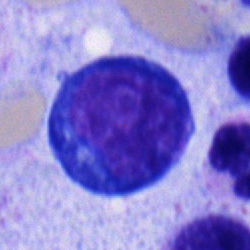Cell type: progranulocyte.